100× oil immersion, 14.14 px/µm · peripheral blood smear:
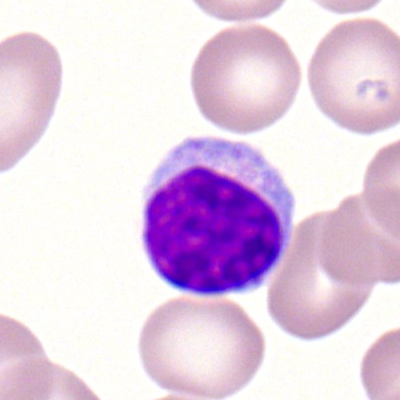
Lymphocyte.